Bone marrow aspirate smear · brightfield microscopy, 40× oil immersion: 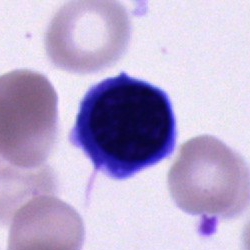
Specimen: bone marrow smear.
Morphological class: unidentifiable cell.